Bone marrow aspirate smear · 250×250 px: 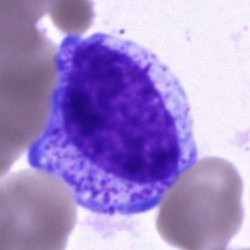 A progranulocyte.